Peripheral blood film. Romanowsky-type stain. Single-cell crop
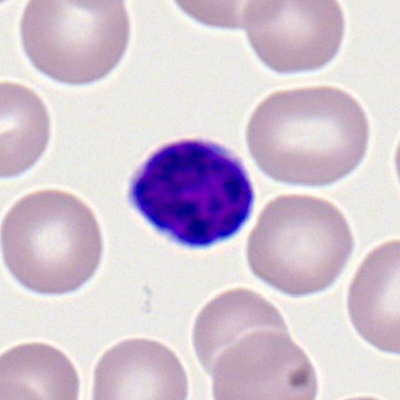Morphology consistent with a typical lymphocyte.